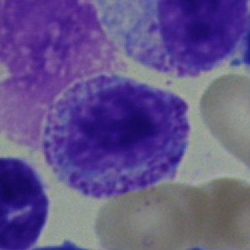 Impression → myelocyte.